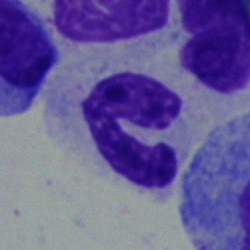
This is a stab cell.